Bone marrow smear · May-Grünwald-Giemsa/Pappenheim stain: 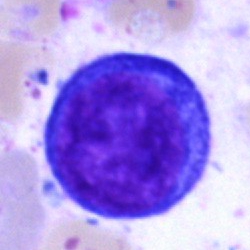 Q: What is the morphological classification of this cell?
A: It is a pronormoblast.